Cell of interest centered in the field · bone marrow smear: 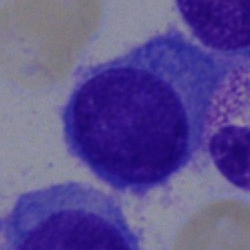 Specimen: bone marrow smear.
Cell: plasmacyte.